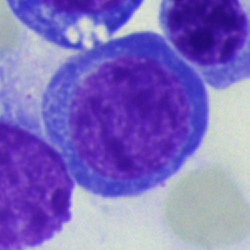

A nucleated red blood cell.